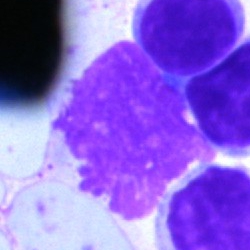

Artifact.